Bone marrow aspirate smear — 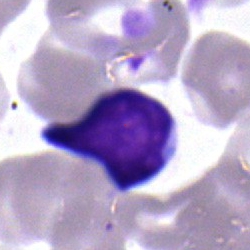
Specimen: bone marrow aspirate smear.
Morphological class: lymphocyte.
Lineage: lymphoid.